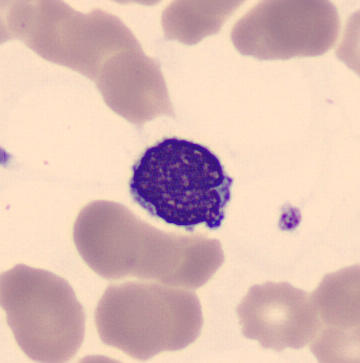 MGG stain; peripheral blood smear.

A lymphocyte.